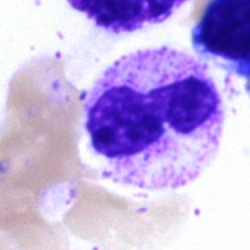A stab cell.